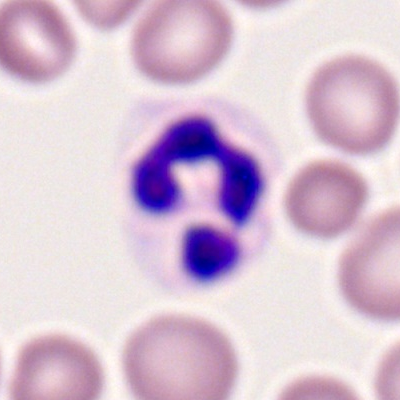
Single-cell crop from a peripheral blood smear: neutrophil (segmented).